Bone marrow smear.
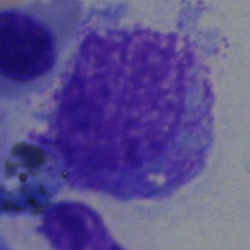

Morphology consistent with a myelocyte.